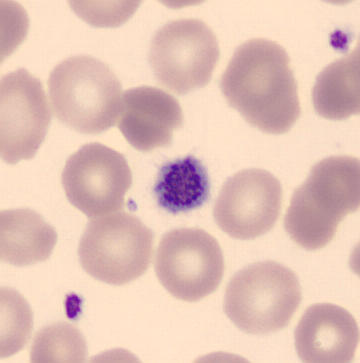 Acquisition: Peripheral blood film. Platelet (thrombocyte).